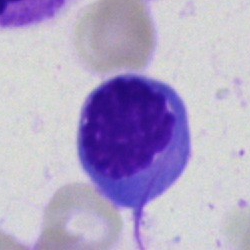
The cell is nucleated red cell.